Bone marrow smear. May-Grünwald-Giemsa stain.
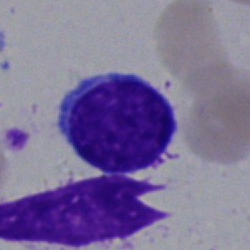 Lymphocyte.